May-Grünwald-Giemsa stain · bone marrow aspirate smear · single-cell crop — 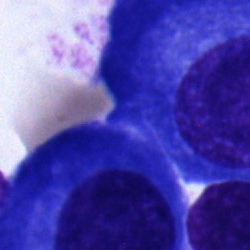 Q: What is the morphological classification of this cell?
A: This is a plasma cell.